250×250 px · bone marrow aspirate smear:
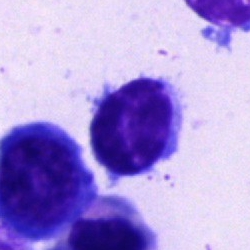 The cell is lymphocyte.